250×250 px. Bone marrow aspirate smear — 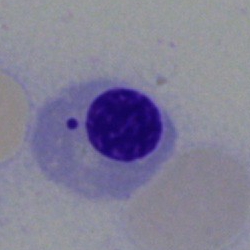Q: What is the morphological classification of this cell?
A: It is an erythroblast.